Bone marrow aspirate smear:
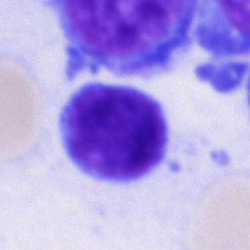 Q: What cell is this?
A: Lymphocyte.